Bone marrow aspirate smear · brightfield microscopy, 40× oil immersion · May-Grünwald-Giemsa stain
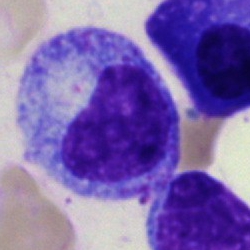

Specimen: bone marrow aspirate smear.
Cell: progranulocyte.
Lineage: myeloid.